Bone marrow aspirate smear. May-Grünwald-Giemsa stain
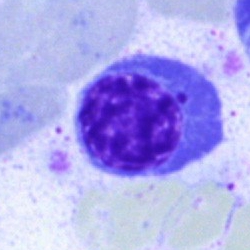Classification — erythroblast.